Bone marrow aspirate smear — 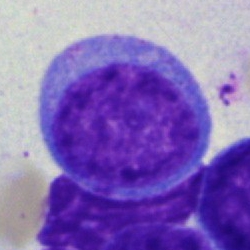

Specimen: bone marrow aspirate smear.
Cell type: blast.